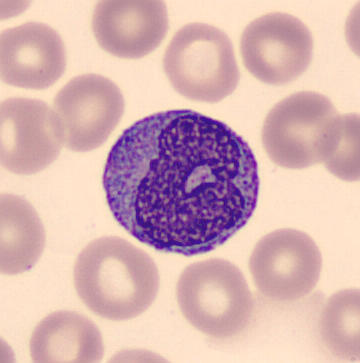A monocyte.
Peripheral blood smear.